Bone marrow aspirate smear:
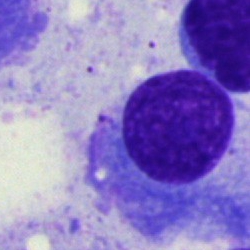

Showing a plasma cell.